May-Grünwald-Giemsa stain · bone marrow smear:
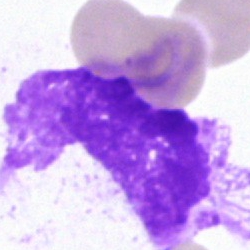
An artefact.